Peripheral blood smear — 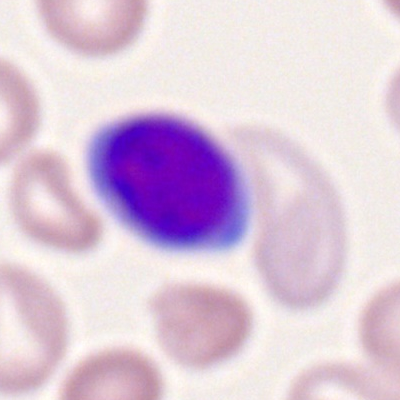Specimen: peripheral blood film.
Cell: typical lymphocyte.
Lineage: lymphoid.